Bone marrow smear; 250×250 px.
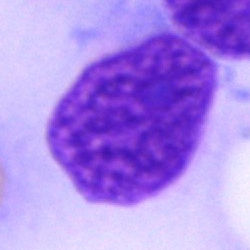 Cell — artefact.